40× oil immersion · bone marrow aspirate smear · field centered on one cell:
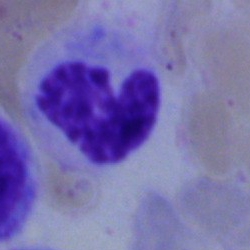 Morphological class — neutrophil (band).